Bone marrow smear; brightfield microscopy, 40× oil immersion; Pappenheim-stained:
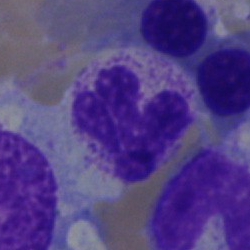
Cell type = segmented neutrophil.